Bone marrow smear:
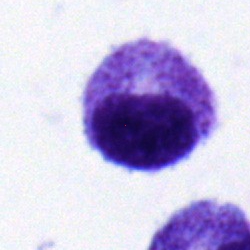Morphology — myelocyte.